Bone marrow smear · field centered on one cell · 250×250
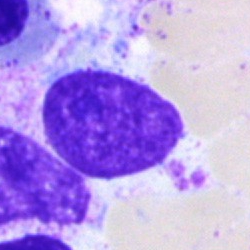
This is an artefact.